Bone marrow aspirate smear. Pappenheim-stained
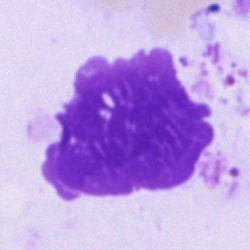

{"cell_type": "artifact"}